Pappenheim-stained. Bone marrow aspirate smear:
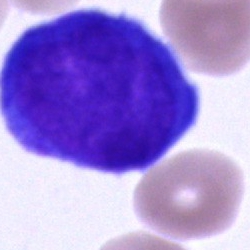
The morphological class is blast.